Bone marrow smear. 40× objective, oil immersion:
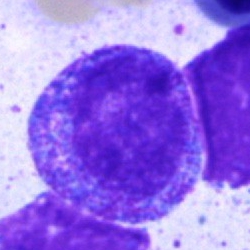

The cell shown is a progranulocyte.